Bone marrow aspirate smear.
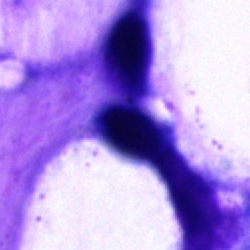This is an artefact.